Bone marrow smear; 250×250:
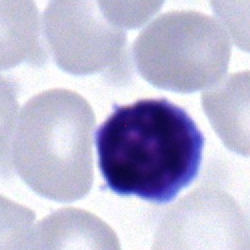{"cell_type": "lymphocyte", "lineage": "lymphoid"}